Brightfield, 40× oil-immersion objective · May-Grünwald-Giemsa stain · bone marrow smear — 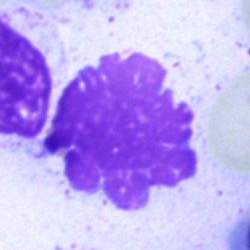

Cell at the center identified as an artefact.